Bone marrow smear:
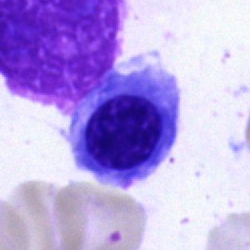

Morphology → normoblast.